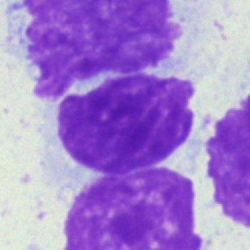

Q: What is shown here?
A: This is an artifact.